Cell of interest centered in the field. Bone marrow aspirate smear. Pappenheim-stained: 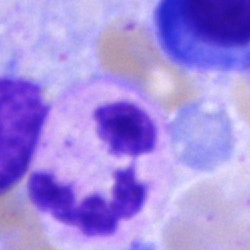 Specimen: bone marrow aspirate smear.
Cell: polymorphonuclear neutrophil.
Lineage: myeloid.